Cell of interest centered in the field; bone marrow aspirate smear.
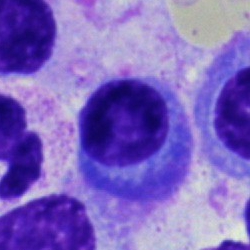 Showing a plasmacyte.